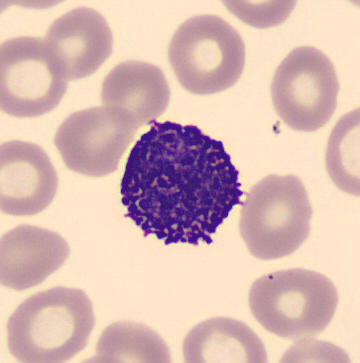A basophil.